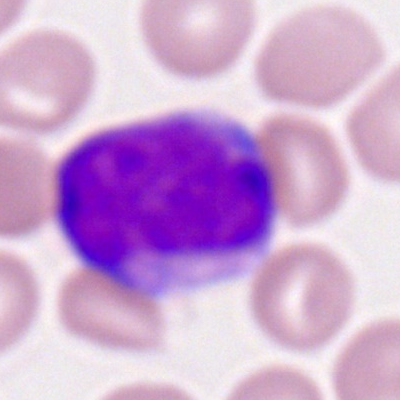
Showing a myeloid blast.